Peripheral blood smear:
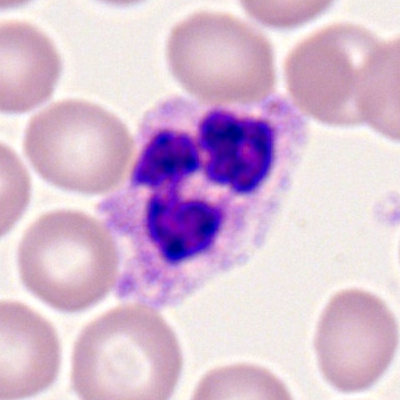 Specimen: peripheral blood smear.
Cell: segmented neutrophil.